Bone marrow aspirate smear.
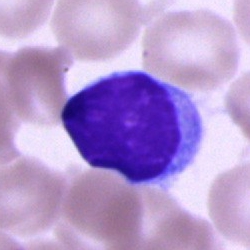
Lymphocyte.